Bone marrow aspirate smear — 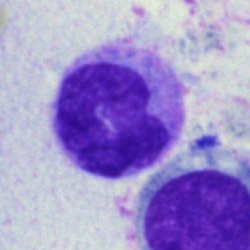

Q: What cell is this?
A: This is a monocyte.